250×250; MGG-stained; bone marrow aspirate smear: 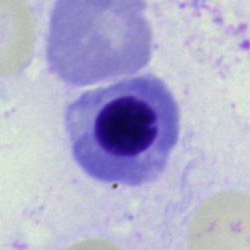 Classification: nucleated red blood cell.